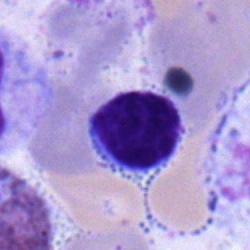
The cell is lymphocyte.